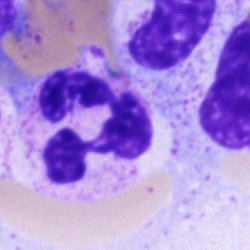

{"cell_type": "polymorphonuclear neutrophil"}